Bone marrow aspirate smear:
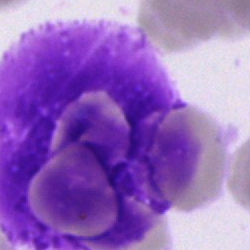
Morphology → artifact.